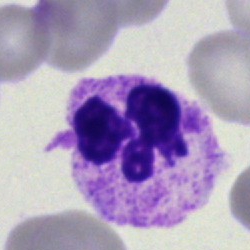

Q: What cell is this?
A: A polymorphonuclear neutrophil.